Bone marrow aspirate smear
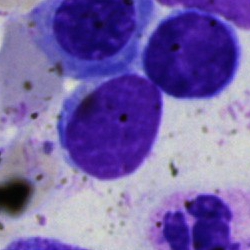
Classification: lymphocyte.